250×250 px · bone marrow aspirate smear · field centered on one cell:
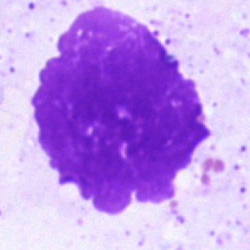Specimen: bone marrow smear.
Classification: artefact.